Image size 250×250; bone marrow smear; single-cell crop — 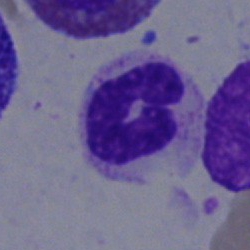

Showing a polymorphonuclear neutrophil.